40× oil immersion. Bone marrow smear. MGG-stained
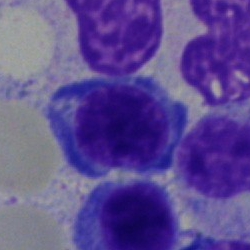
Cell — erythroblast.